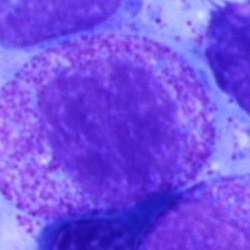 A myelocyte.